Peripheral blood film: 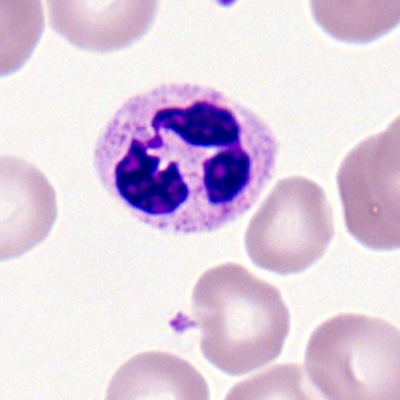Morphology consistent with a neutrophil (segmented).